Peripheral blood smear.
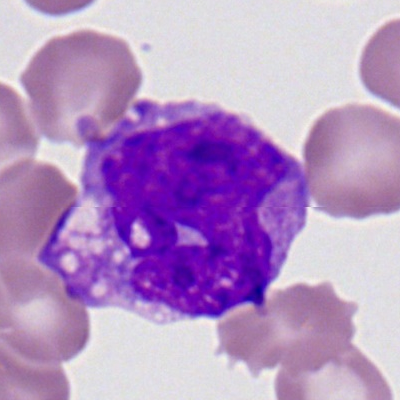Monocyte.